Bone marrow smear — 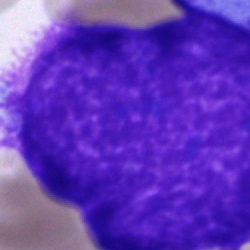

The classification is artefact.